Bone marrow smear; brightfield, 40× oil-immersion objective:
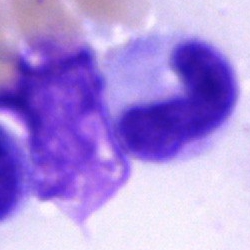Cell = band-form neutrophil.